Bone marrow aspirate smear.
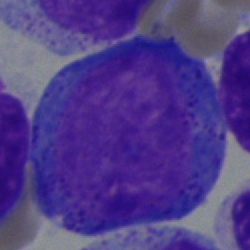

Cell type = promyelocyte.